Bone marrow aspirate smear
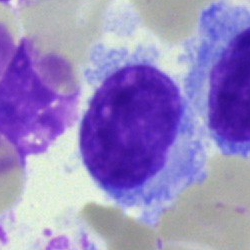 Cell type: hairy cell.